Bone marrow aspirate smear — 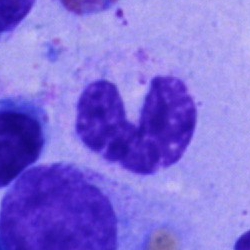

{"cell_type": "band neutrophil", "lineage": "myeloid"}